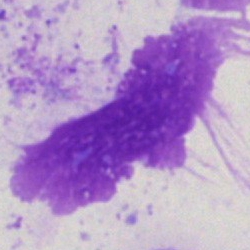 Specimen: bone marrow aspirate smear.
Morphological class: artefact.